Bone marrow aspirate smear. Pappenheim-stained. 250 by 250 pixels — 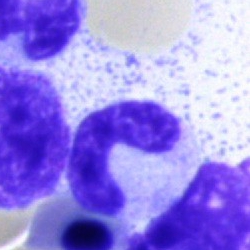 Classification = neutrophil (band).